Bone marrow aspirate smear · image size 250×250 · 40× oil immersion
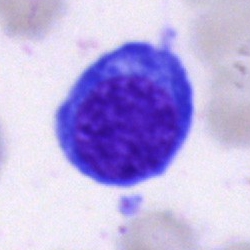
Specimen: bone marrow aspirate smear.
Classification: erythroblast.
Lineage: erythroid.